Bone marrow smear; image size 250×250; May-Grünwald-Giemsa/Pappenheim stain — 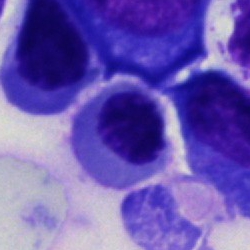 Q: What is shown here?
A: A normoblast.